Brightfield, 40× oil-immersion objective · bone marrow aspirate smear: 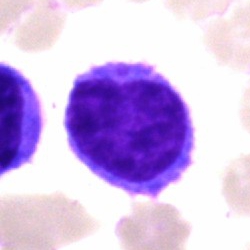Cell type — lymphocyte.